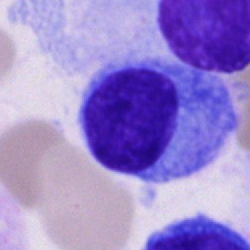

Bone marrow aspirate smear, cell at the center — plasma cell.